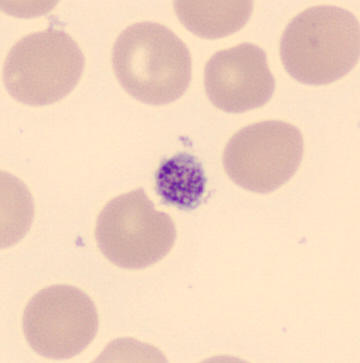
Image: Peripheral blood smear · imaged on a CellaVision DM96 analyser. Cell type — platelet (thrombocyte).